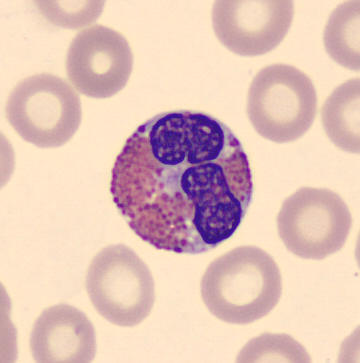

{"cell_type": "eosinophil", "lineage": "myeloid"}

Acquisition: Peripheral blood film.